Bone marrow smear. May-Grünwald-Giemsa/Pappenheim stain. 250×250: 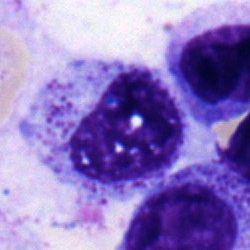
Morphology — metamyelocyte.